Bone marrow aspirate smear — 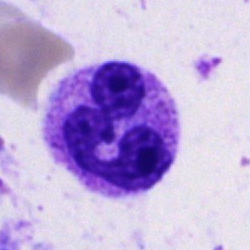

Impression — neutrophil (segmented).